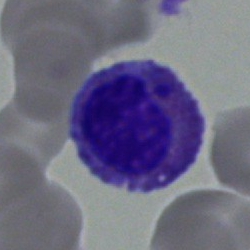

{"cell_type": "eosinophilic granulocyte"}